Bone marrow smear — 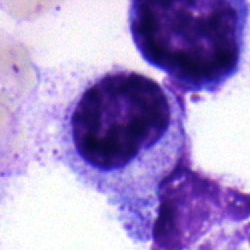

Cell at the center identified as a myelocyte.